Bone marrow aspirate smear. Single-cell crop: 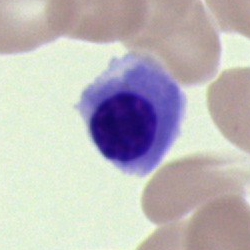

Impression — nucleated red cell.